Bone marrow aspirate smear; image size 250×250:
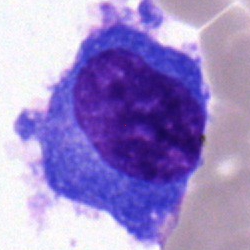

Cell at the center identified as a plasmacyte.